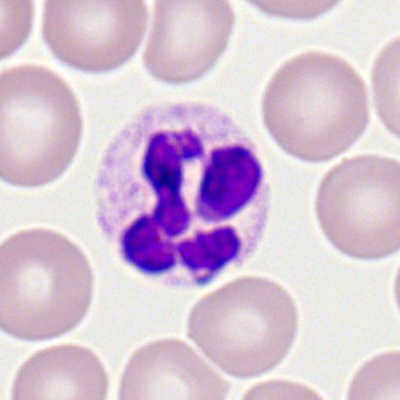 Polymorphonuclear neutrophil.